Bone marrow aspirate smear · May-Grünwald-Giemsa/Pappenheim stain
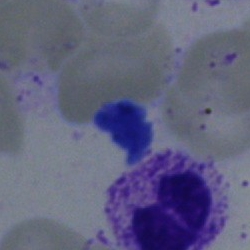
Specimen: bone marrow aspirate smear.
Classification: neutrophil (segmented).
Lineage: myeloid.